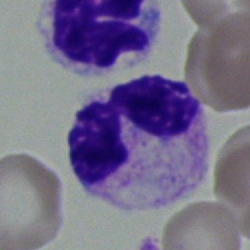

Morphology — neutrophil (segmented).